Bone marrow aspirate smear · MGG-stained.
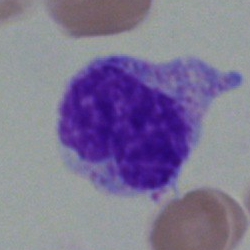Morphological class — monocyte.